250×250 px. Bone marrow aspirate smear
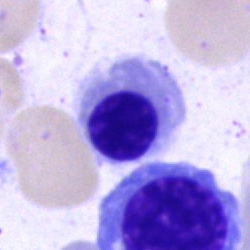This is an erythroblast.